Bone marrow smear: 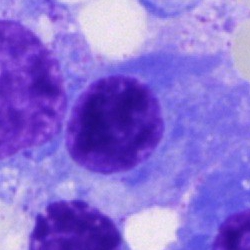Q: What is shown here?
A: This is a plasmacyte.